Bone marrow aspirate smear.
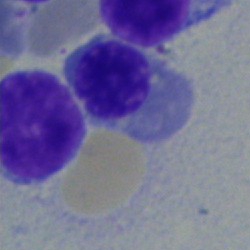
{"cell_type": "nucleated red blood cell", "lineage": "erythroid"}